Bone marrow smear; 250 by 250 pixels — 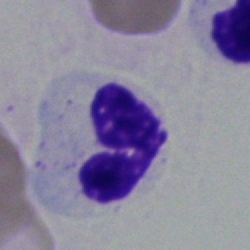Cell = polymorphonuclear neutrophil.